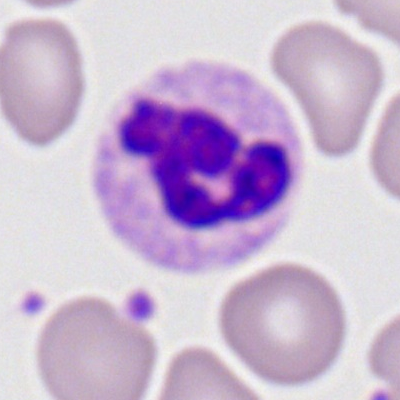 Cell type — segmented neutrophil.